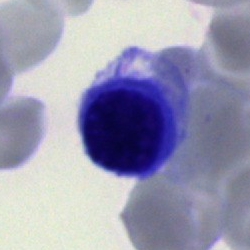
Specimen: bone marrow smear.
Classification: artefact.